Bone marrow smear:
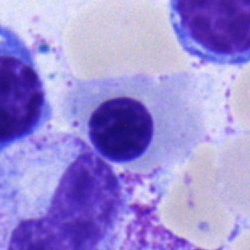 Morphology consistent with an erythroblast.